Bone marrow smear:
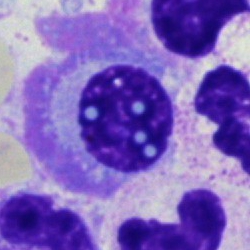 Specimen: bone marrow smear.
Cell: plasma cell.
Lineage: lymphoid.